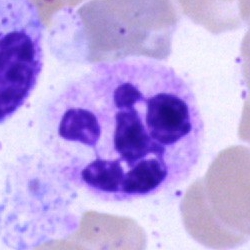

The cell type is neutrophil (segmented).